Bone marrow aspirate smear; brightfield, 40× oil-immersion objective — 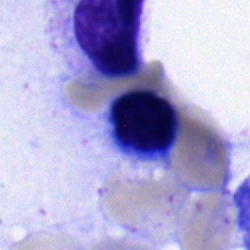
The morphological class is erythroblast.